Bone marrow smear — 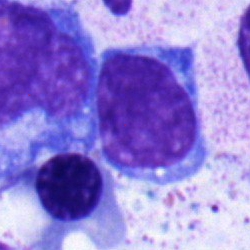

The cell type is lymphocyte.